Bone marrow smear
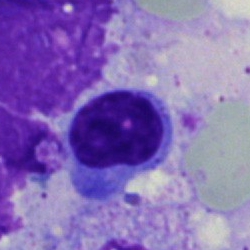
This is a lymphocyte.